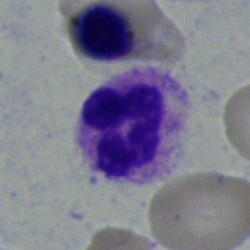

Impression — segmented neutrophil.